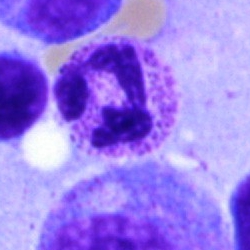 Cell type — segmented neutrophil.